Bone marrow smear
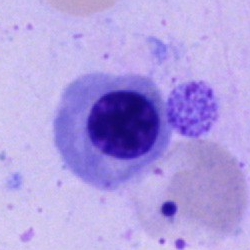

Nucleated red blood cell.